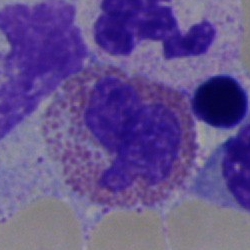
Showing an eosinophilic granulocyte.